M8 digital microscope (Precipoint), 100× oil immersion; peripheral blood smear — 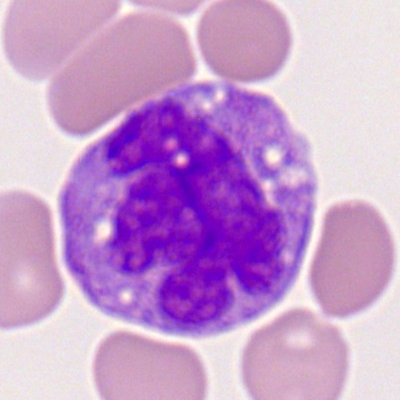

Cell at the center identified as a monocyte.